Bone marrow aspirate smear — 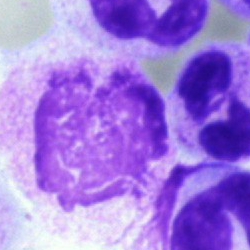
Artifact.